Bone marrow smear; 250×250 px; Pappenheim-stained
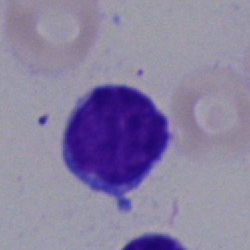 The cell shown is a lymphocyte.